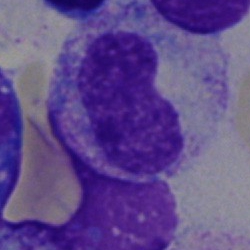

Morphological class — band-form neutrophil.